Bone marrow smear — 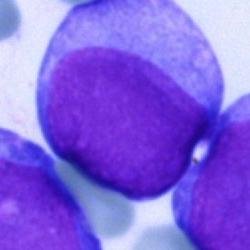Morphology consistent with a blast cell.